Peripheral blood film. 100× objective, oil immersion
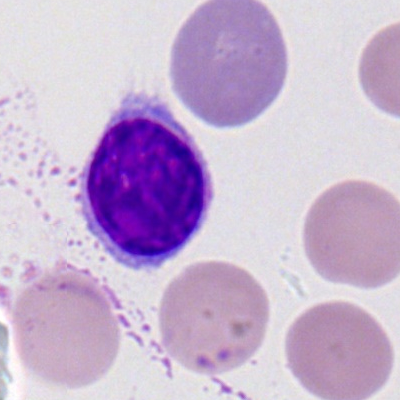 Cell at the center identified as a typical lymphocyte.